Peripheral blood smear — 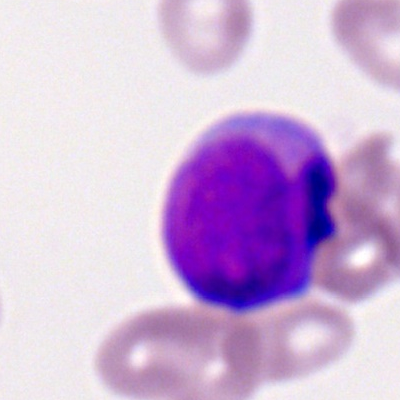

This is a myeloid blast.